Cropped around one cell · bone marrow smear:
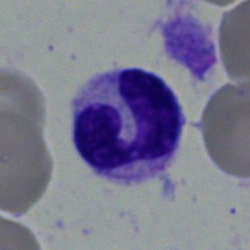
Specimen: bone marrow aspirate smear.
Cell type: neutrophil (segmented).